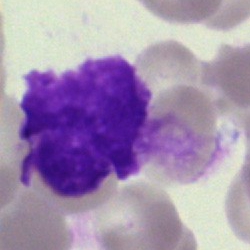
Cell type = artefact.